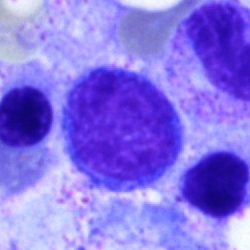

Cell: lymphocyte.